Romanowsky stain. Peripheral blood film
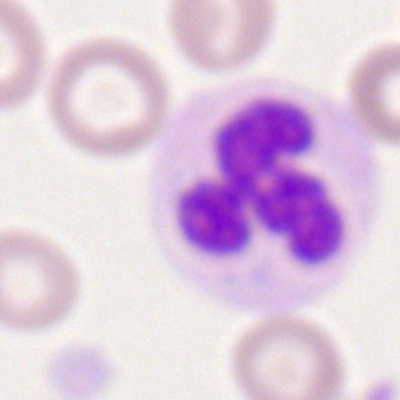The cell shown is a segmented neutrophil.